Bone marrow smear.
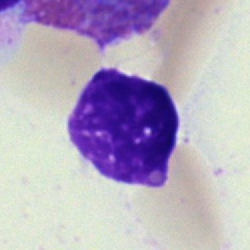Q: What is shown here?
A: This is an artefact.